Field centered on one cell. Bone marrow aspirate smear.
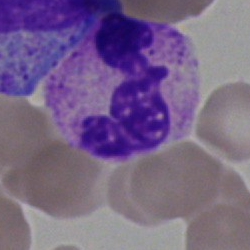

Q: What cell is this?
A: It is a neutrophil (segmented).